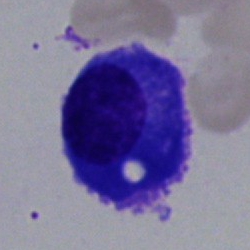 A plasma cell on a bone marrow smear.